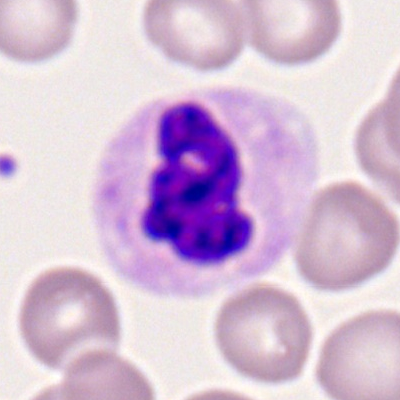
This is a neutrophil (segmented).